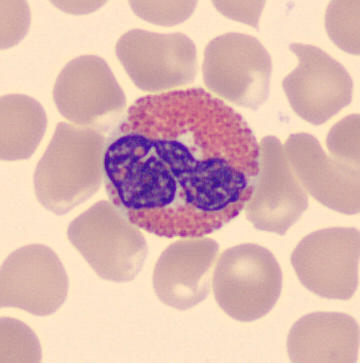

Identified as an eosinophilic granulocyte.
Acquisition: Cell of interest centered in the field; MGG-stained; peripheral blood smear.